Bone marrow smear.
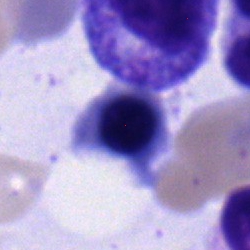
Showing a nucleated red cell.